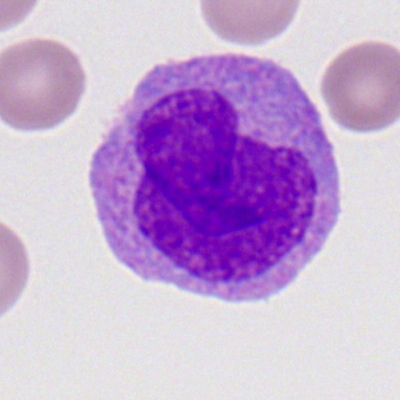
Q: What type of cell is this?
A: Myeloid blast.